Bone marrow aspirate smear — 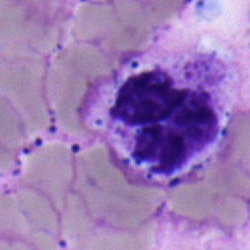 The cell shown is a segmented neutrophil.